40× oil immersion; bone marrow smear
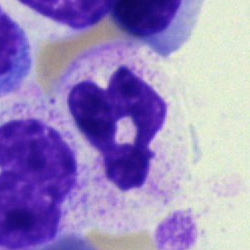
Specimen: bone marrow aspirate smear.
Morphological class: neutrophil (segmented).
Lineage: myeloid.